Bone marrow smear; 250 by 250 pixels — 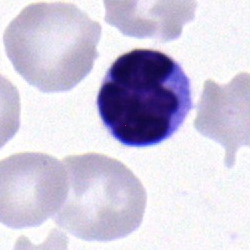 This is a lymphocyte.